Field centered on one cell; bone marrow aspirate smear.
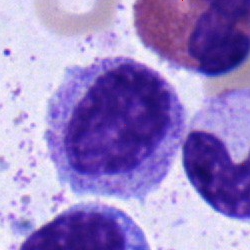 Q: What is the morphological classification of this cell?
A: It is a myelocyte.